Bone marrow smear
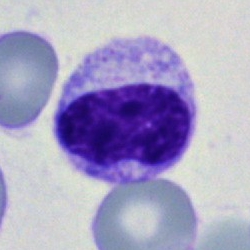 Metamyelocyte.